Bone marrow aspirate smear — 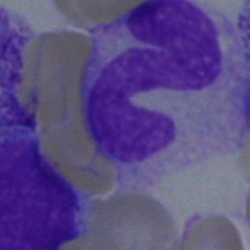
Specimen: bone marrow aspirate smear.
Classification: stab cell.
Lineage: myeloid.